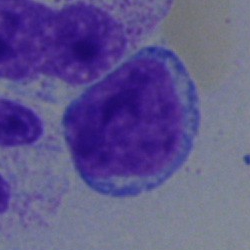The cell type is blast cell.